Peripheral blood smear; 360×363 px; imaged on a CellaVision DM96 analyser:
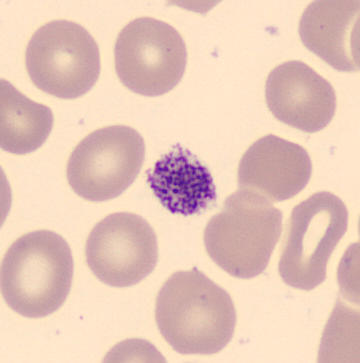 Morphology consistent with a thrombocyte.